Bone marrow smear — 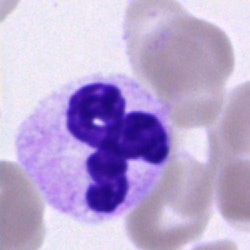
Specimen: bone marrow smear.
Classification: neutrophil (segmented).
Lineage: myeloid.